Image size 250×250; bone marrow smear; cropped around one cell: 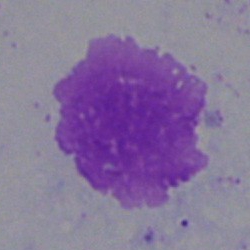

Q: What is shown here?
A: It is an artifact.